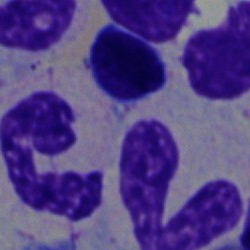 Q: Identify the cell.
A: It is a stab cell.